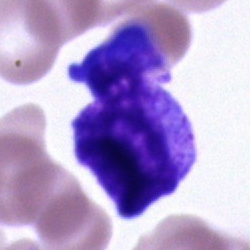Bone marrow aspirate smear, cell at the center — unidentifiable cell.